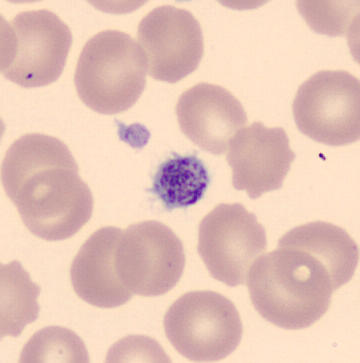

Identified as a platelet (thrombocyte).